Field centered on one cell. Bone marrow aspirate smear. Brightfield, 40× oil-immersion objective — 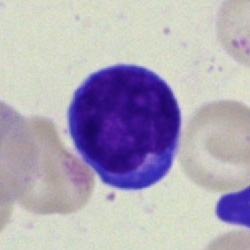
Classification = lymphocyte.